Bone marrow smear:
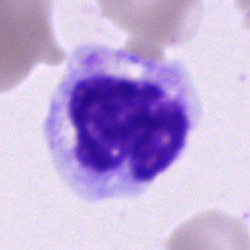Q: Identify the cell.
A: This is a polymorphonuclear neutrophil.